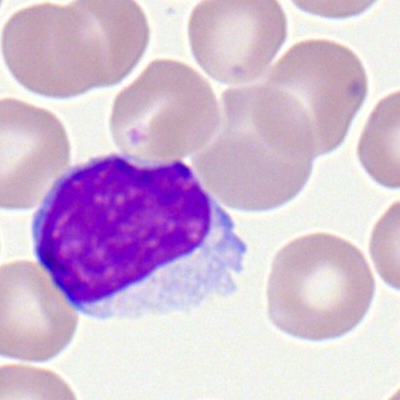 Peripheral blood smear showing a lymphocyte.